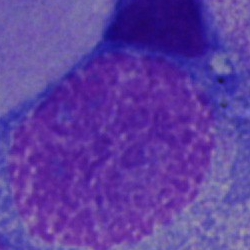
Q: What type of cell is this?
A: It is a blast cell.